Bone marrow smear.
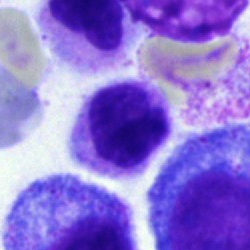

Q: Which cell type is shown here?
A: Myelocyte.